Bone marrow smear:
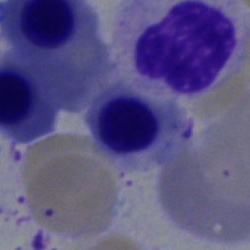Morphological class — normoblast.